Bone marrow smear: 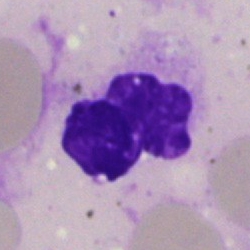

Morphology — artefact.